400×400 px. Peripheral blood film
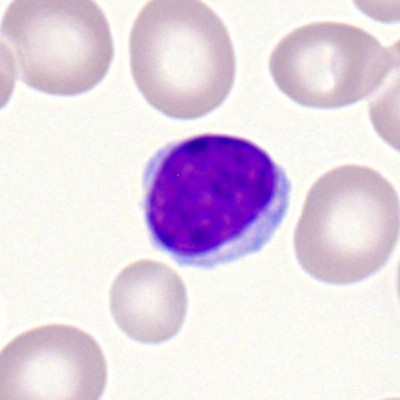
The cell type is lymphocyte.